250×250; bone marrow aspirate smear — 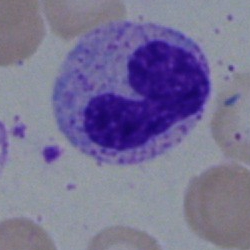Impression — band-form neutrophil.